Bone marrow aspirate smear · brightfield, 40× oil-immersion objective.
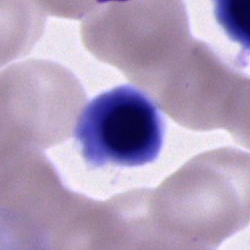Showing a nucleated red blood cell.